Bone marrow aspirate smear; 40× objective, oil immersion
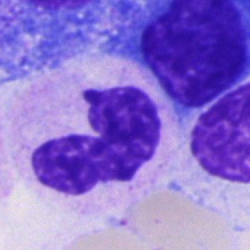
Neutrophil (segmented).